May-Grünwald-Giemsa/Pappenheim stain. Bone marrow aspirate smear.
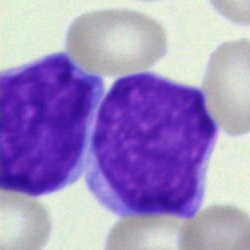 Blast cell.